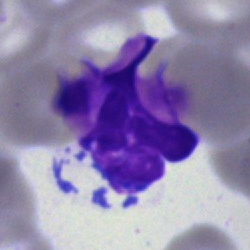Cell at the center identified as an artifact.